Bone marrow smear.
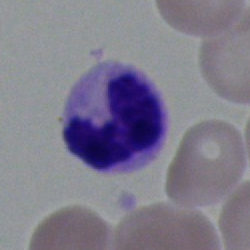Morphological class — segmented neutrophil.